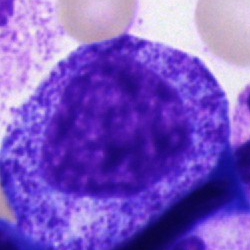 Cell: progranulocyte.